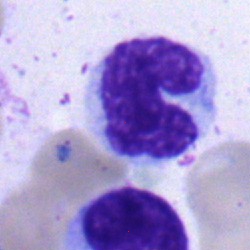

A monocyte.